Bone marrow aspirate smear
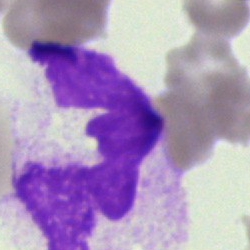

{"cell_type": "artefact"}